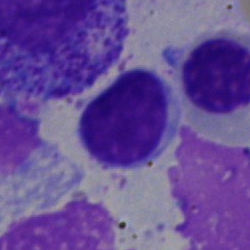Morphological class: lymphocyte.